May-Grünwald-Giemsa stain. Bone marrow smear
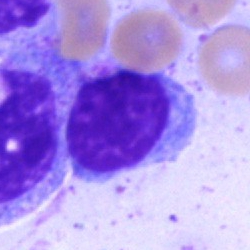
Morphology consistent with a lymphocyte.